Bone marrow smear — 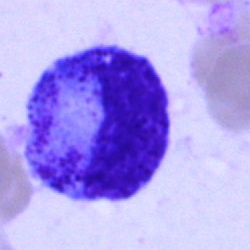
The cell is metamyelocyte.